Bone marrow aspirate smear:
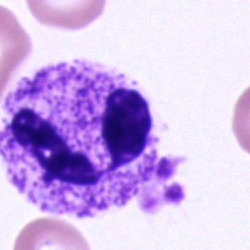Specimen: bone marrow smear.
Morphological class: polymorphonuclear neutrophil.
Lineage: myeloid.